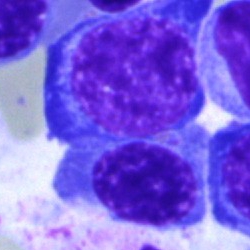

Classification = normoblast.